Bone marrow smear · May-Grünwald-Giemsa stain: 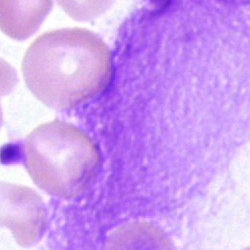

Morphology consistent with an artifact.